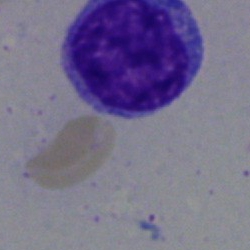 This is a blast cell.